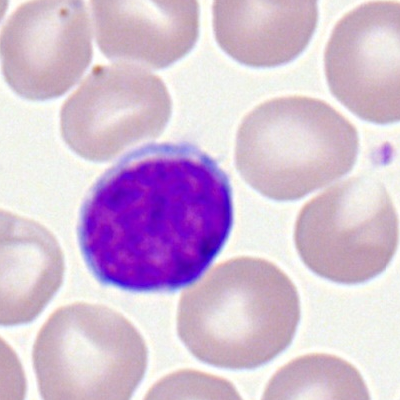

The cell type is lymphocyte.